May-Grünwald-Giemsa stain. Bone marrow smear. 250 by 250 pixels
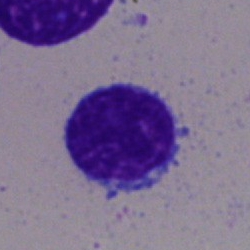 Morphological class = lymphocyte.